Bone marrow aspirate smear. 250 by 250 pixels:
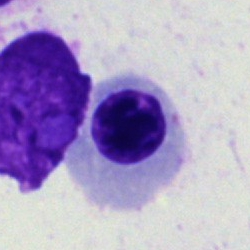Q: Identify the cell.
A: Basophilic granulocyte.